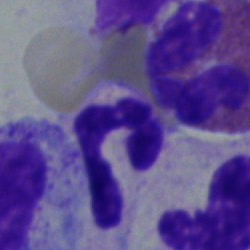
Single-cell crop from a bone marrow smear: neutrophil (segmented).